Bone marrow aspirate smear: 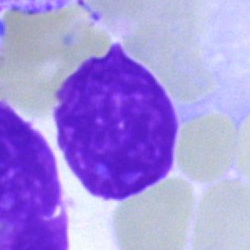The cell shown is an artifact.